May-Grünwald-Giemsa stain; bone marrow aspirate smear:
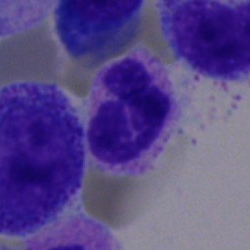

Showing a segmented neutrophil.